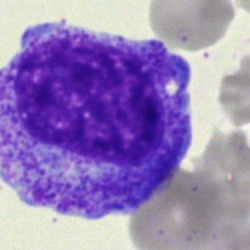 Morphology — progranulocyte.